40× oil immersion · bone marrow aspirate smear: 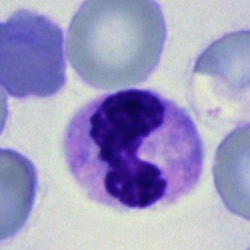

Cell — neutrophil (segmented).